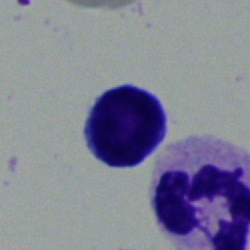Impression — lymphocyte.